Cropped around one cell · bone marrow smear.
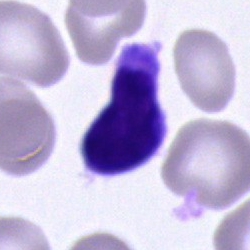 The cell shown is a lymphocyte.